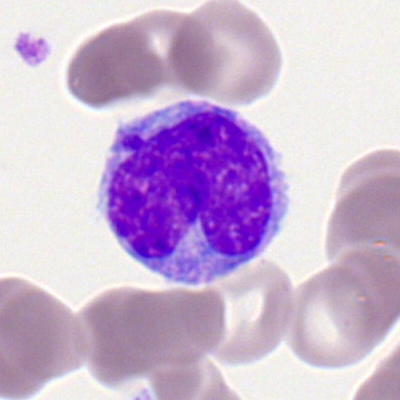

Impression — monocyte.